May-Grünwald-Giemsa stain; 250×250; bone marrow aspirate smear.
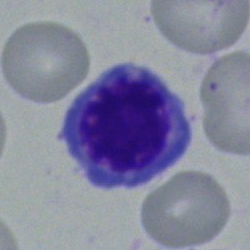 Q: Which cell type is shown here?
A: Erythroblast.